Bone marrow smear: 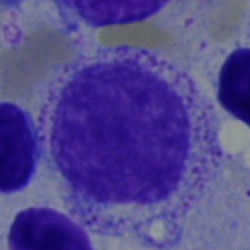 A myelocyte.